Cell of interest centered in the field · bone marrow aspirate smear.
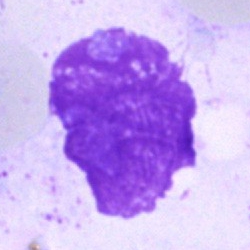Showing an artifact.